May-Grünwald-Giemsa stain; bone marrow aspirate smear: 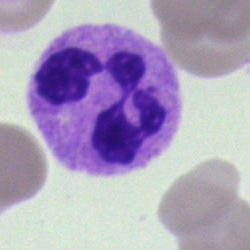
The cell shown is a polymorphonuclear neutrophil.